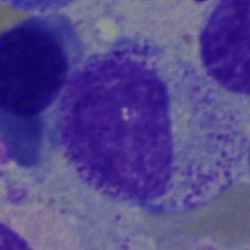 Single-cell crop from a bone marrow smear: myelocyte.